250×250. Bone marrow smear — 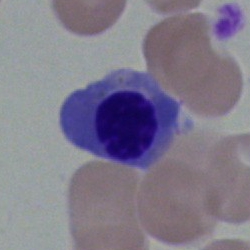
This is a nucleated red cell.